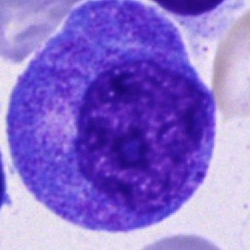Specimen: bone marrow aspirate smear.
Classification: promyelocyte.
Lineage: myeloid.